Peripheral blood film · 100× oil immersion, 14.14 px/µm: 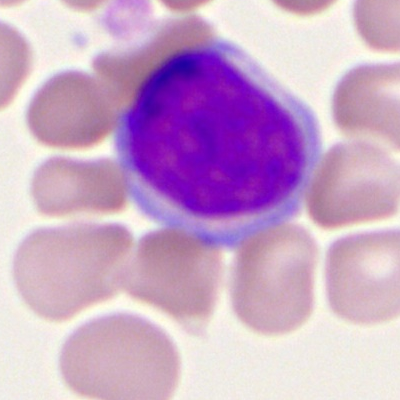Morphology — myeloid blast.